May-Grünwald-Giemsa stain; bone marrow aspirate smear
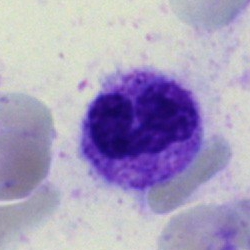

Classification = stab cell.